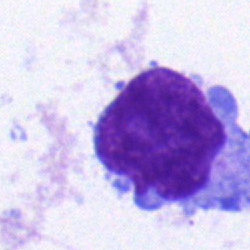 A lymphocyte on a bone marrow smear.